Bone marrow aspirate smear
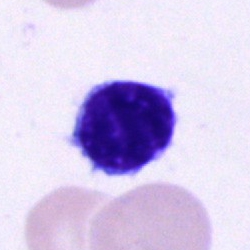

Specimen: bone marrow smear.
Classification: lymphocyte.